MGG stain. Peripheral blood smear — 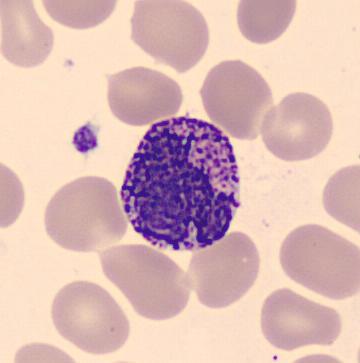Showing a basophilic granulocyte.